Bone marrow aspirate smear. May-Grünwald-Giemsa/Pappenheim stain. 250 by 250 pixels:
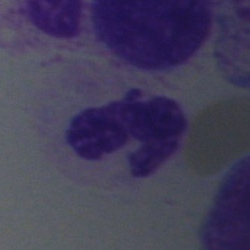

Cell type — polymorphonuclear neutrophil.